Image size 400×400 · peripheral blood smear — 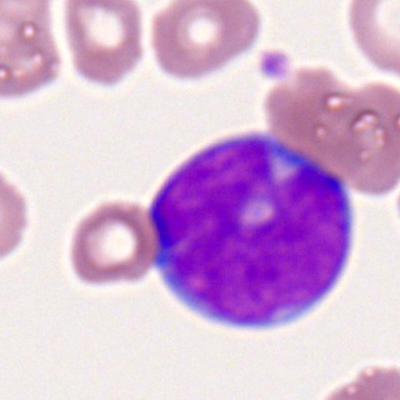Showing a myeloid blast.